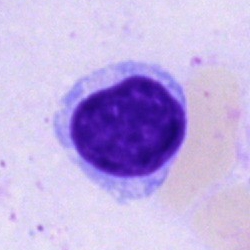

Impression → lymphocyte.